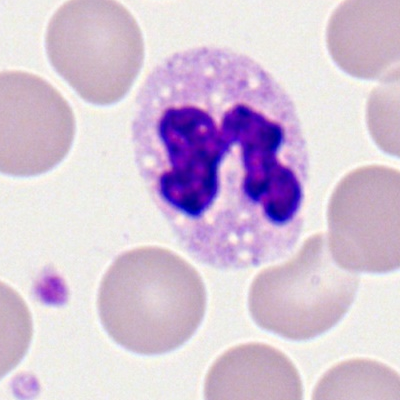 Morphological class = polymorphonuclear neutrophil.